Field centered on one cell · bone marrow smear · Pappenheim-stained
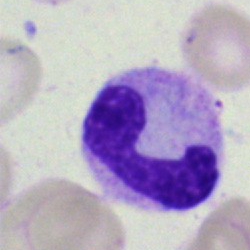

Cell type — neutrophil (band).